Bone marrow smear; cell of interest centered in the field
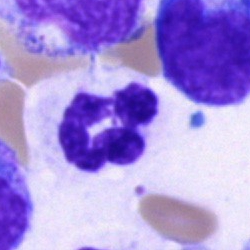

The cell shown is a segmented neutrophil.